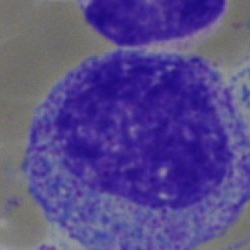 Specimen: bone marrow smear.
Cell type: progranulocyte.
Lineage: myeloid.